Bone marrow aspirate smear: 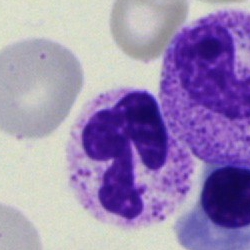

The cell shown is a segmented neutrophil.